May-Grünwald-Giemsa/Pappenheim stain; bone marrow aspirate smear:
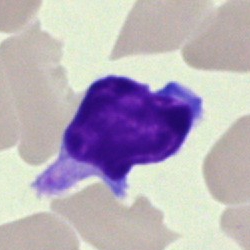Impression — lymphocyte.